Brightfield, 40× oil-immersion objective · bone marrow aspirate smear: 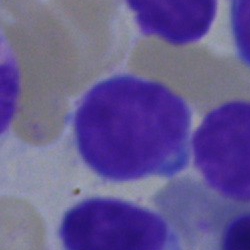

Q: What type of cell is this?
A: A lymphocyte.